Brightfield, 40× oil-immersion objective. Bone marrow smear. Image size 250×250.
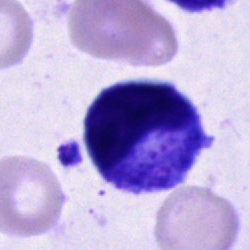
Specimen: bone marrow smear.
Cell: promyelocyte.
Lineage: myeloid.